Bone marrow aspirate smear · brightfield, 40× oil-immersion objective · cell of interest centered in the field:
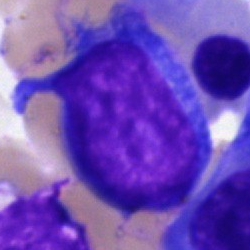

{"cell_type": "blast cell"}